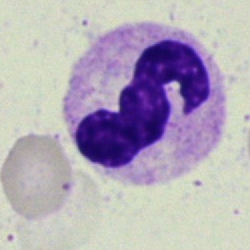 The morphological class is band-form neutrophil.